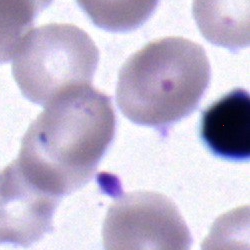

Specimen: bone marrow aspirate smear.
Cell: lymphocyte.